Bone marrow aspirate smear: 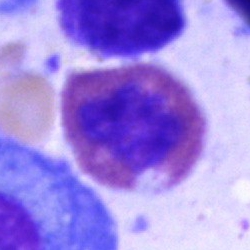 The classification is basophil.